40× objective, oil immersion. Bone marrow smear.
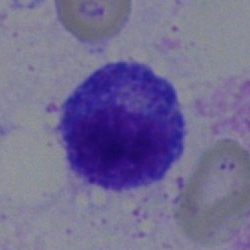
Showing a promyelocyte.